Peripheral blood film.
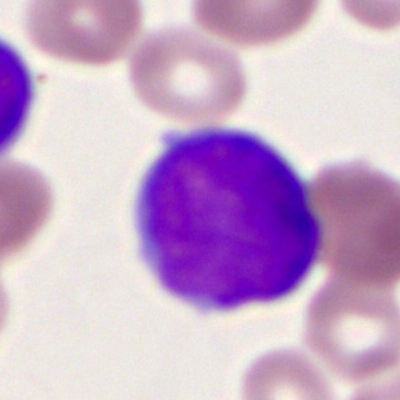 A myeloblast.